Bone marrow aspirate smear — 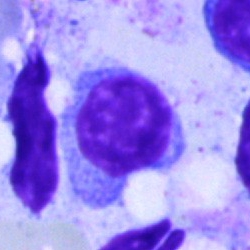{"cell_type": "lymphocyte", "lineage": "lymphoid"}